Bone marrow smear:
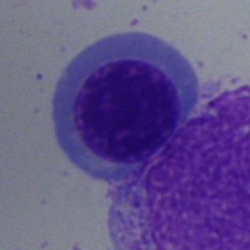

This is a normoblast.